Bone marrow smear.
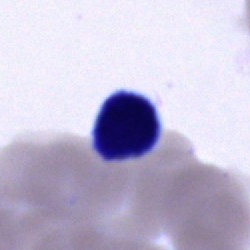 {"cell_type": "lymphocyte"}